Bone marrow smear; Pappenheim-stained: 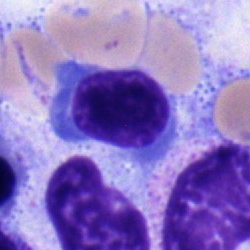

Morphology — lymphocyte.